Bone marrow aspirate smear · cropped around one cell · 250×250:
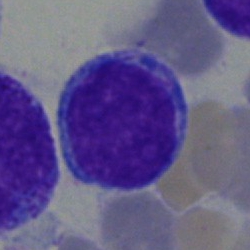
Cell = blast cell.